Pappenheim-stained; bone marrow aspirate smear: 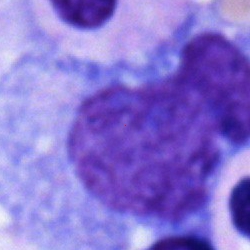 Cell type = monocyte.